Bone marrow smear. May-Grünwald-Giemsa/Pappenheim stain. 250 by 250 pixels:
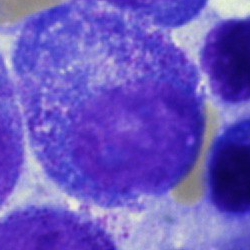

Q: What cell is this?
A: Promyelocyte.